Bone marrow aspirate smear: 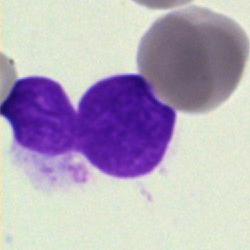
The cell shown is an artefact.